Single-cell crop. Bone marrow aspirate smear:
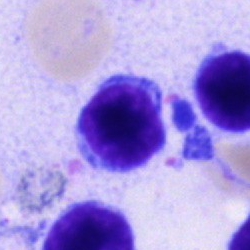
Impression — lymphocyte.